250 by 250 pixels. Bone marrow aspirate smear: 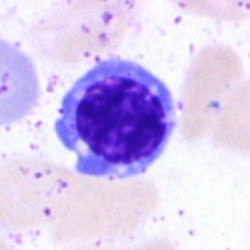

Specimen: bone marrow smear.
Cell type: normoblast.
Lineage: erythroid.